Bone marrow smear — 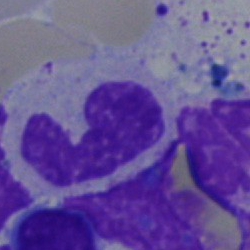
Q: What cell is this?
A: Neutrophil (band).